Bone marrow aspirate smear.
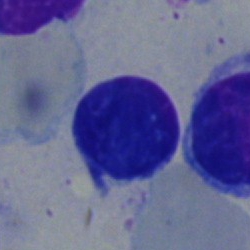

Lymphocyte.